Bone marrow smear; 250 by 250 pixels:
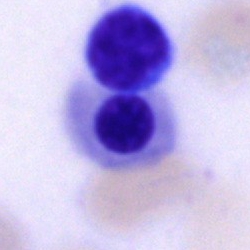Q: What type of cell is this?
A: This is an erythroblast.